Bone marrow smear — 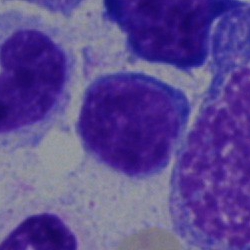 Morphology consistent with a lymphocyte.